Bone marrow smear.
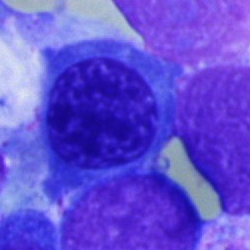

Classification: normoblast.